Bone marrow smear · 250×250 — 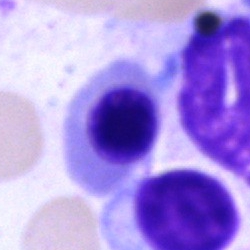 Classification — nucleated red cell.